Bone marrow aspirate smear. Brightfield, 40× oil-immersion objective.
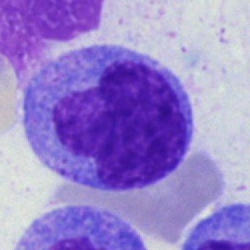

This is a monocyte.